Bone marrow smear.
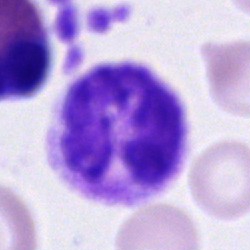

Cell — segmented neutrophil.